MGG-stained. Bone marrow smear.
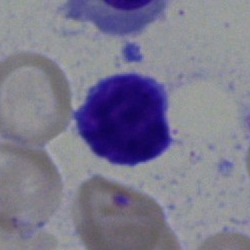Q: What is the morphological classification of this cell?
A: A lymphocyte.